Bone marrow smear. Cell of interest centered in the field. MGG-stained — 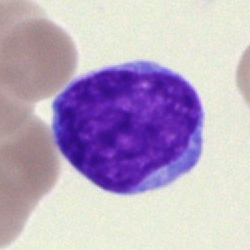 Morphology — blast cell.